May-Grünwald-Giemsa/Pappenheim stain. Bone marrow smear. Single-cell crop.
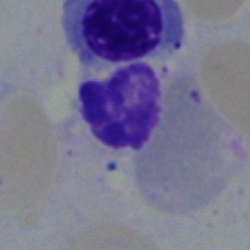

A nucleated red cell.